May-Grünwald-Giemsa stain; field centered on one cell; bone marrow smear
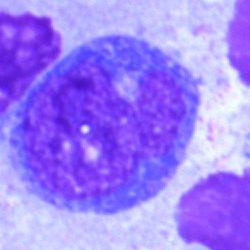Q: What is shown here?
A: A monocyte.